Bone marrow smear · 250 by 250 pixels.
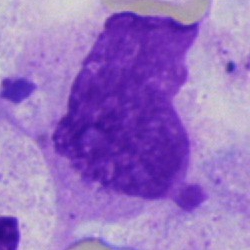

Impression → artefact.